250 by 250 pixels · brightfield, 40× oil-immersion objective · bone marrow smear:
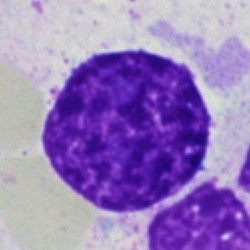
The cell is artefact.